Bone marrow smear
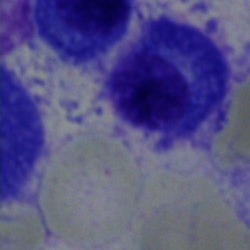

Morphological class = plasmacyte.